Bone marrow smear:
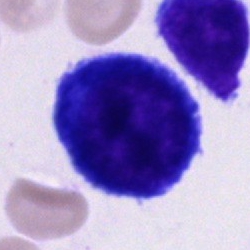Q: What is shown here?
A: A proerythroblast.